Bone marrow aspirate smear: 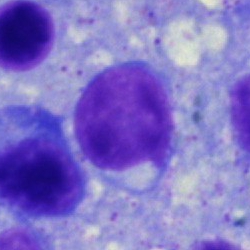 The cell is lymphocyte.